Bone marrow smear. May-Grünwald-Giemsa stain: 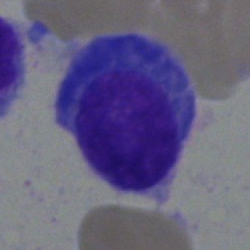Classification — plasma cell.